Field centered on one cell. Bone marrow smear: 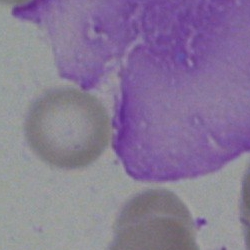

Classification — artefact.